Brightfield, 40× oil-immersion objective · bone marrow aspirate smear:
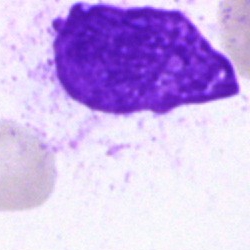Q: What is shown here?
A: Artefact.